Bone marrow aspirate smear
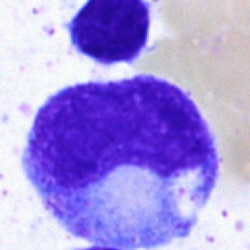 Impression — metamyelocyte.